Cell of interest centered in the field; brightfield, 40× oil-immersion objective; bone marrow aspirate smear: 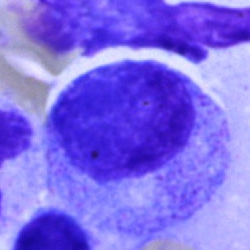

Q: What type of cell is this?
A: Myelocyte.